Peripheral blood film
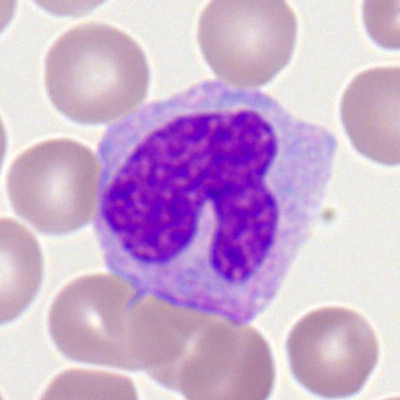

The cell shown is a monocyte.